Peripheral blood smear — 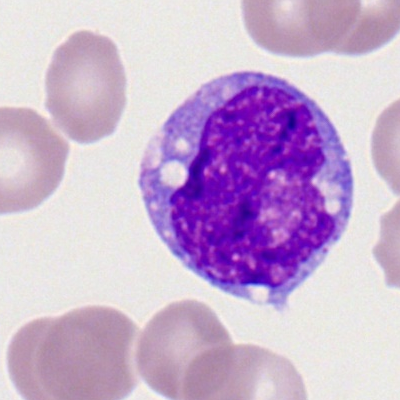 A monocyte.